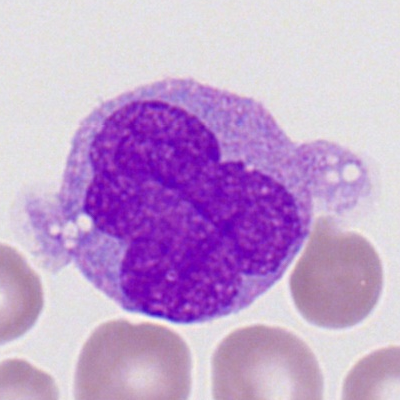

Cell type: monocyte.